Romanowsky-stained. Peripheral blood film: 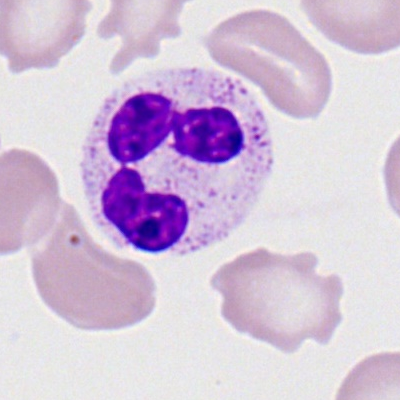
Morphology — polymorphonuclear neutrophil.